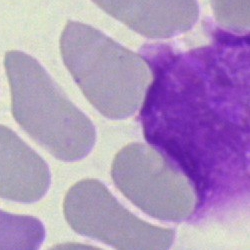The cell shown is an artefact.